Bone marrow smear — 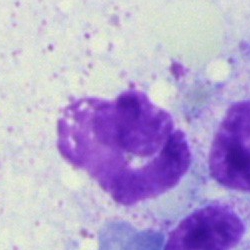
The cell shown is an artifact.